Bone marrow smear. May-Grünwald-Giemsa/Pappenheim stain
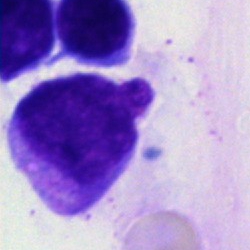 Morphology consistent with a blast cell.